Bone marrow smear
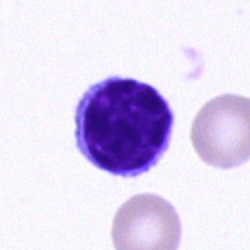 The cell is lymphocyte.